Field centered on one cell; bone marrow aspirate smear; MGG-stained
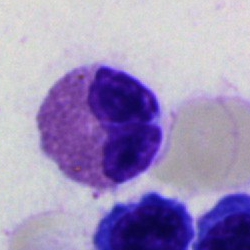

Q: What is shown here?
A: This is an eosinophilic granulocyte.